Bone marrow aspirate smear
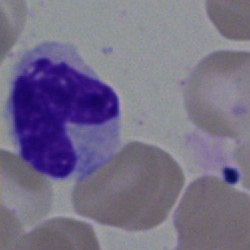

Q: What cell is this?
A: This is a neutrophil (band).